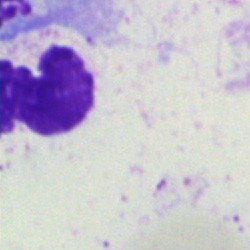 The classification is artifact.